Pappenheim-stained. Bone marrow aspirate smear. Single-cell crop — 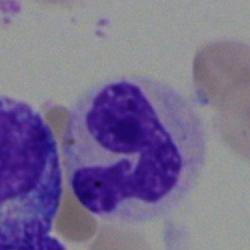 Morphology — neutrophil (segmented).